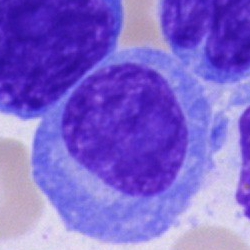 Q: What is the morphological classification of this cell?
A: Plasmacyte.